Bone marrow aspirate smear. 250×250 px: 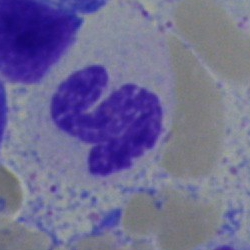

Specimen: bone marrow smear.
Classification: band-form neutrophil.
Lineage: myeloid.